Bone marrow aspirate smear:
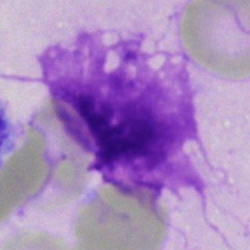

Morphology consistent with an artefact.